May-Grünwald-Giemsa/Pappenheim stain · bone marrow aspirate smear.
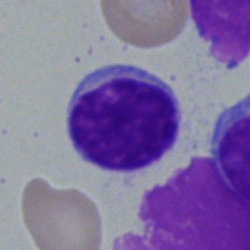 A lymphocyte.